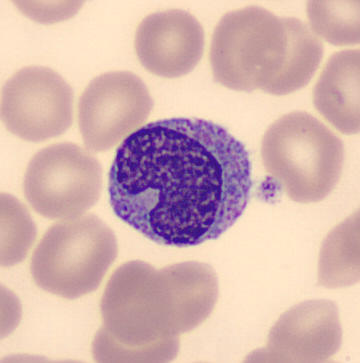 Cell at the center identified as a monocyte.
Acquisition: Peripheral blood smear · MGG-stained.